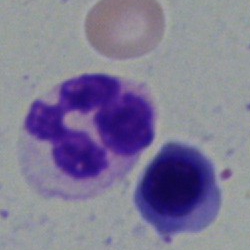 Morphology consistent with a segmented neutrophil.